Bone marrow aspirate smear
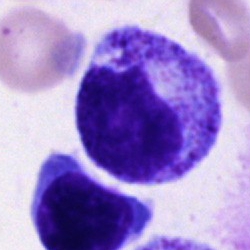A myelocyte.